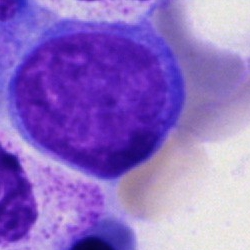
A blast cell on a bone marrow smear.